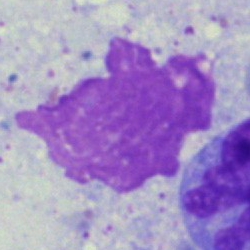 The classification is artifact.